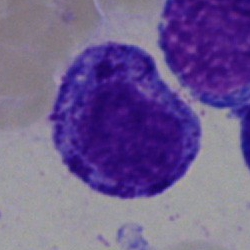
Cell at the center identified as a promyelocyte.